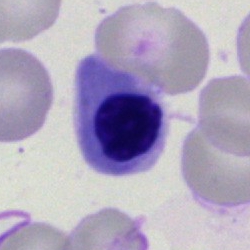

The cell is erythroblast.